250×250; May-Grünwald-Giemsa/Pappenheim stain; bone marrow aspirate smear:
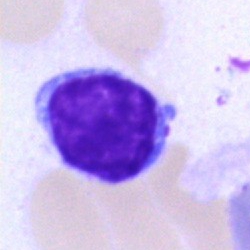 Classification: lymphocyte.